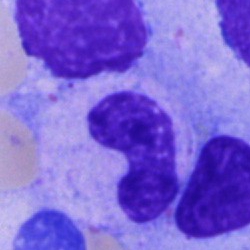Showing a neutrophil (band).